Bone marrow aspirate smear.
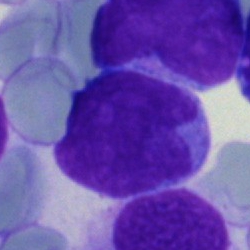
Classification: blast cell.